250×250 px · bone marrow aspirate smear: 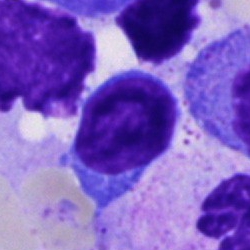
Morphology → lymphocyte.